Pappenheim-stained. Single-cell crop. Bone marrow smear — 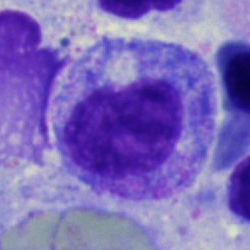
The cell shown is a promyelocyte.